Bone marrow smear
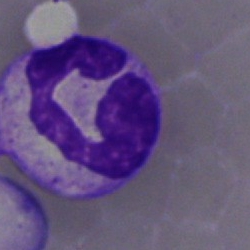
Cell type — segmented neutrophil.